Bone marrow smear: 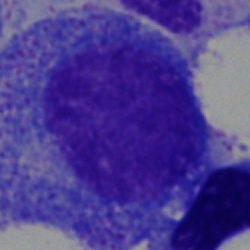

Specimen: bone marrow smear.
Cell type: promyelocyte.
Lineage: myeloid.